Bone marrow smear; cell of interest centered in the field — 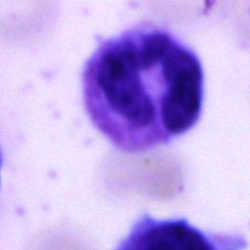Showing a neutrophil (segmented).